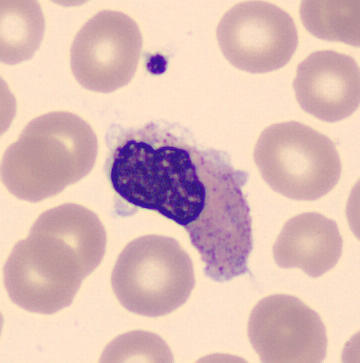
This is a metamyelocyte.
Peripheral blood smear.